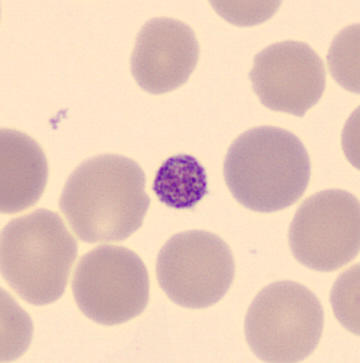

Image: 360×363. Peripheral blood smear. Q: What is this?
A: This is a platelet.